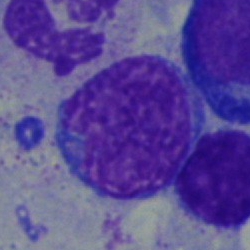

Single-cell crop from a bone marrow smear: blast.